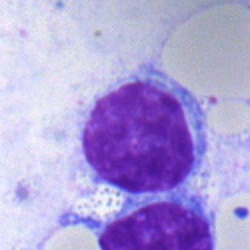
Bone marrow smear showing a lymphocyte.